Single-cell crop; 40× oil immersion; bone marrow smear — 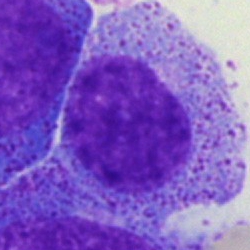

Specimen: bone marrow smear.
Cell type: promyelocyte.